Brightfield microscopy, 40× oil immersion; bone marrow smear.
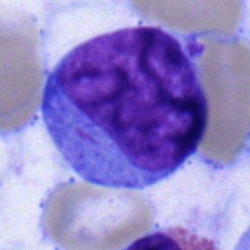

Impression → blast.